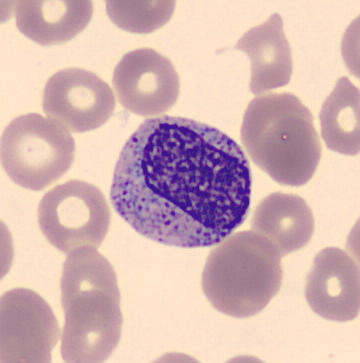This is a myelocyte. Image: Peripheral blood smear.